Bone marrow smear. 250×250
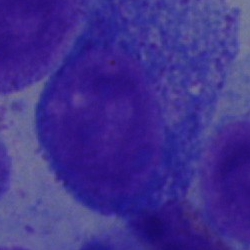 Morphological class = progranulocyte.